Brightfield, 40× oil-immersion objective; bone marrow smear
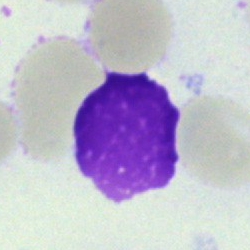 Impression — artefact.